Pappenheim-stained · 250×250 · bone marrow smear — 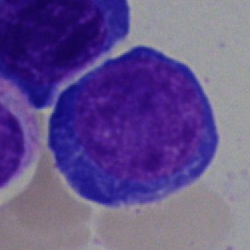
The cell shown is a proerythroblast.